250 by 250 pixels; bone marrow aspirate smear: 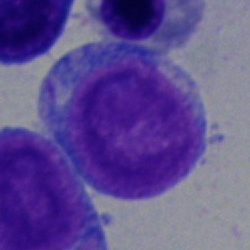 Specimen: bone marrow smear.
Classification: blast cell.